Bone marrow smear
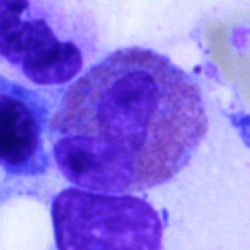 Specimen: bone marrow smear.
Classification: eosinophil.
Lineage: myeloid.